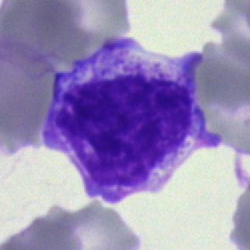 Bone marrow aspirate smear, cell at the center — myelocyte.